40× objective, oil immersion. Bone marrow smear. Cell of interest centered in the field.
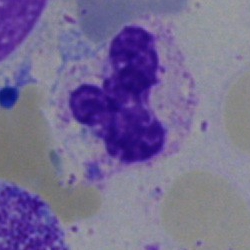Q: Which cell type is shown here?
A: This is a neutrophil (segmented).